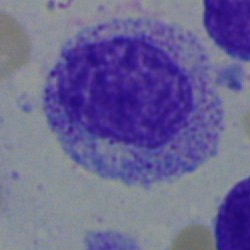
{"cell_type": "myelocyte"}